250 by 250 pixels; bone marrow aspirate smear:
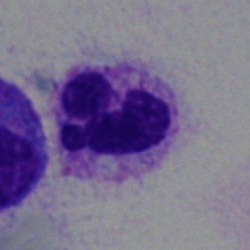 Q: What is the morphological classification of this cell?
A: This is a segmented neutrophil.